Bone marrow aspirate smear. May-Grünwald-Giemsa/Pappenheim stain
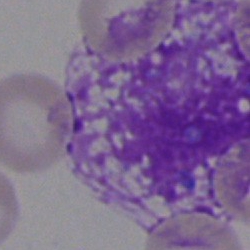This is an artifact.